Bone marrow aspirate smear
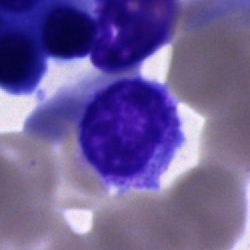

Morphological class = unidentifiable cell.